May-Grünwald-Giemsa/Pappenheim stain · bone marrow smear
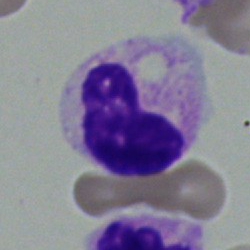
The cell shown is a band-form neutrophil.